May-Grünwald-Giemsa stain · bone marrow aspirate smear · brightfield, 40× oil-immersion objective
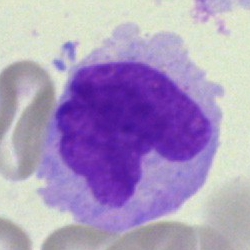
Showing a monocyte.